Bone marrow smear · 250×250.
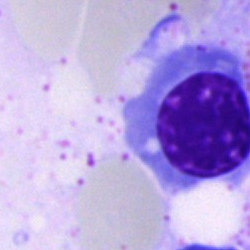Cell = nucleated red cell.